Peripheral blood smear:
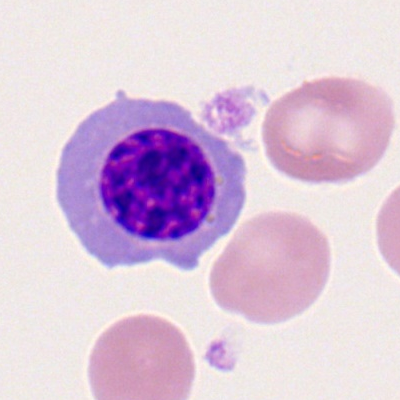

Morphology consistent with an erythroblast.